Bone marrow aspirate smear. Brightfield, 40× oil-immersion objective. 250×250: 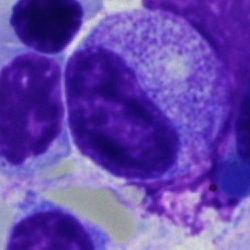
Progranulocyte.